Bone marrow aspirate smear.
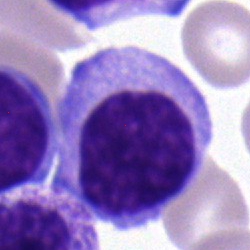 Impression → lymphocyte.